Bone marrow aspirate smear: 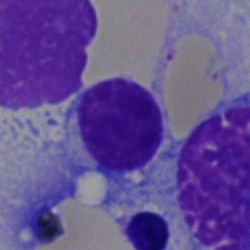Cell — lymphocyte.